Bone marrow smear:
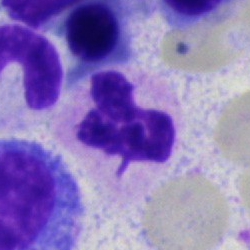 Specimen: bone marrow aspirate smear.
Cell type: segmented neutrophil.
Lineage: myeloid.